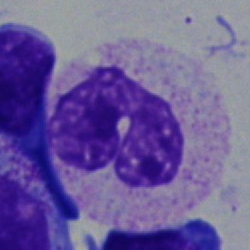Morphological class — band neutrophil.